Bone marrow aspirate smear: 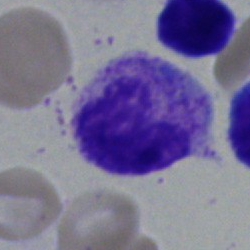Q: What type of cell is this?
A: This is a band-form neutrophil.